Bone marrow aspirate smear:
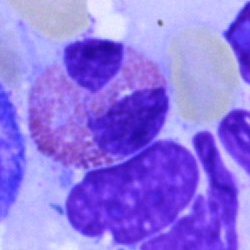 This is an eosinophil.